Bone marrow aspirate smear:
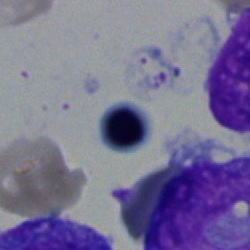
{"cell_type": "normoblast"}